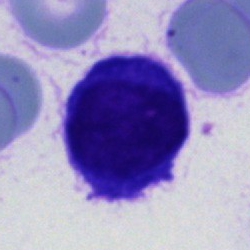

Specimen: bone marrow aspirate smear.
Morphological class: unidentifiable cell.